Bone marrow smear
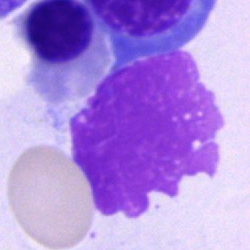
Artefact.